May-Grünwald-Giemsa stain; bone marrow smear; image size 250×250:
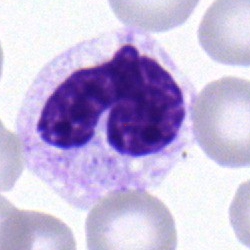 Morphology consistent with a band-form neutrophil.